Bone marrow aspirate smear
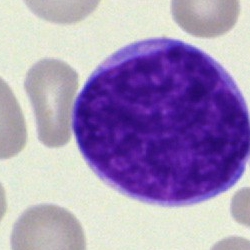

A blast cell.